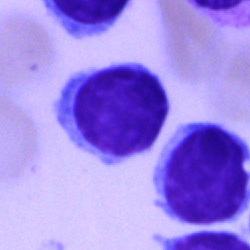

Showing a lymphocyte.